Bone marrow aspirate smear — 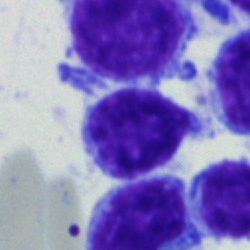 Q: Which cell type is shown here?
A: Lymphocyte.